Bone marrow aspirate smear; field centered on one cell:
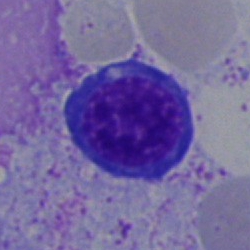 Showing an erythroblast.